Bone marrow smear; cropped around one cell:
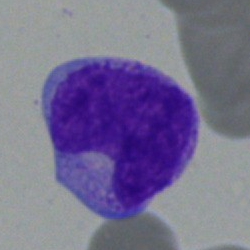
Q: What type of cell is this?
A: This is a monocyte.